Bone marrow aspirate smear: 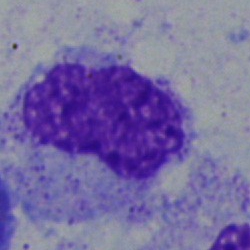 Morphology → metamyelocyte.